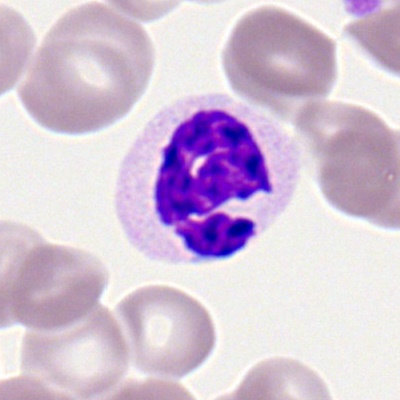
Q: Identify the cell.
A: This is a polymorphonuclear neutrophil.